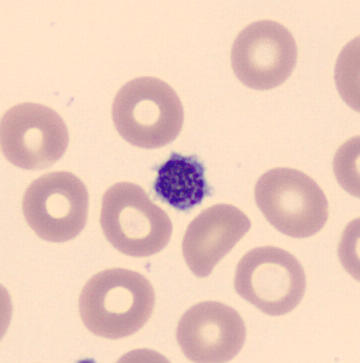

Classification — platelet (thrombocyte). Image: Peripheral blood film · May-Grünwald-Giemsa-stained.